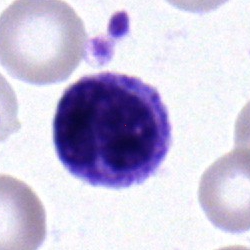Impression → metamyelocyte.